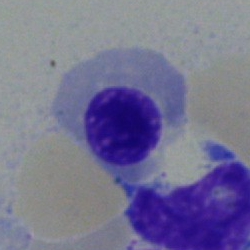
Single-cell crop from a bone marrow smear: nucleated red blood cell.